40× oil immersion · bone marrow aspirate smear: 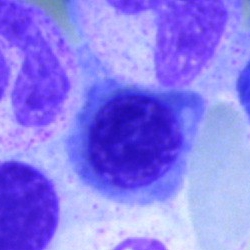
Q: What is shown here?
A: It is a nucleated red cell.